Bone marrow aspirate smear: 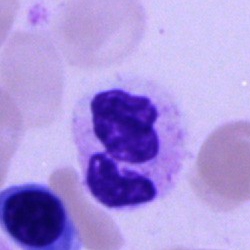 The morphological class is segmented neutrophil.